Bone marrow smear. Image size 250×250
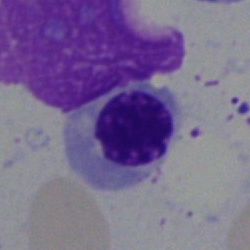
Cell — nucleated red blood cell.